Bone marrow aspirate smear; image size 250×250: 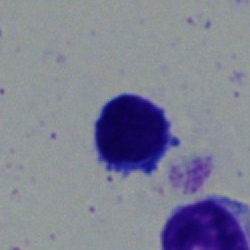

Cell type: lymphocyte.